40× objective, oil immersion · bone marrow aspirate smear · MGG-stained — 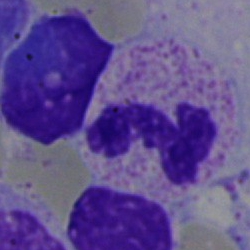

The cell type is neutrophil (segmented).